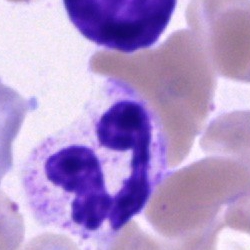
A segmented neutrophil on a bone marrow smear.